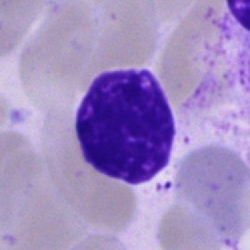

Q: What is shown here?
A: An artifact.